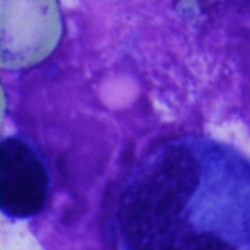

Q: What is shown here?
A: Artefact.